Peripheral blood smear. 100× oil immersion:
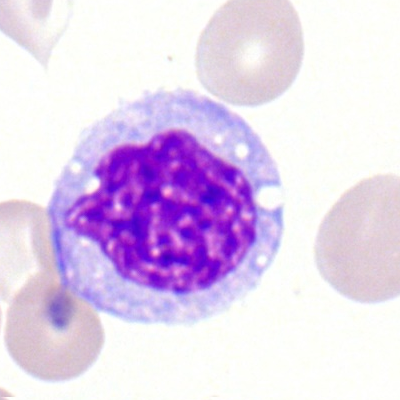 Classification — monocyte.